Field centered on one cell · bone marrow smear · 250 by 250 pixels:
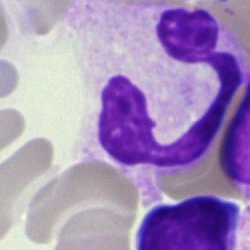

Q: What is shown here?
A: This is a segmented neutrophil.